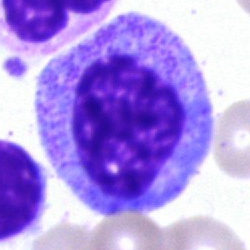{"cell_type": "progranulocyte", "lineage": "myeloid"}